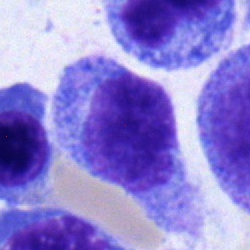Cell at the center identified as a lymphocyte.